Bone marrow aspirate smear — 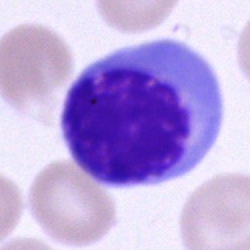
Q: What type of cell is this?
A: It is a nucleated red blood cell.